Image size 250×250 · bone marrow smear: 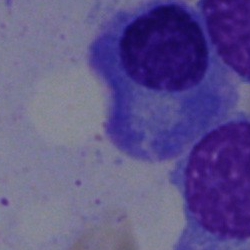
The morphological class is plasma cell.